Brightfield microscopy, 40× oil immersion; May-Grünwald-Giemsa/Pappenheim stain; bone marrow aspirate smear — 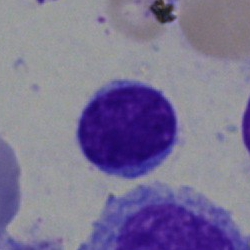
Cell type — lymphocyte.